Bone marrow smear: 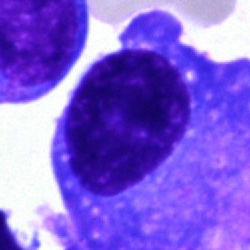
Morphology consistent with a plasma cell.